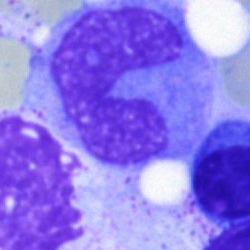
Morphology → monocyte.